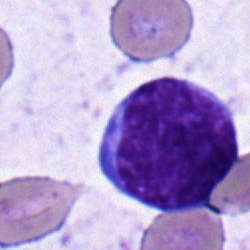
Bone marrow aspirate smear, cell at the center — lymphocyte.